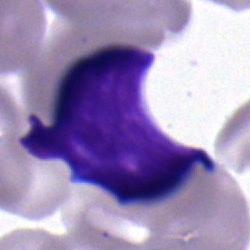

Single-cell crop from a bone marrow smear: lymphocyte.